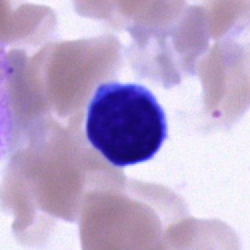Specimen: bone marrow smear.
Cell type: lymphocyte.
Lineage: lymphoid.